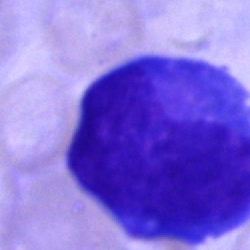

Classification — blast cell.